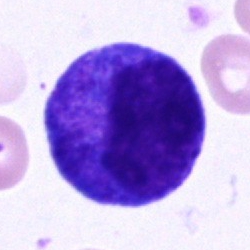

Cell type: promyelocyte.